Bone marrow aspirate smear: 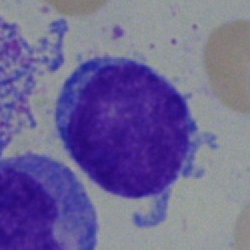Q: What cell is this?
A: This is a blast.